Bone marrow smear:
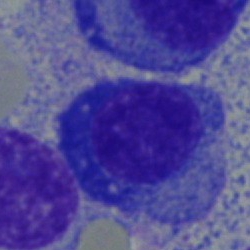

Showing a plasmacyte.